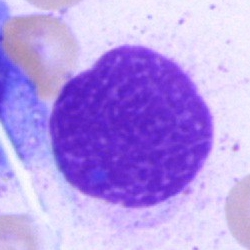 Impression → artifact.